MGG-stained. Bone marrow smear. Brightfield, 40× oil-immersion objective.
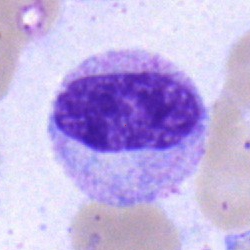 Specimen: bone marrow smear.
Morphological class: metamyelocyte.